400×400; 100× oil immersion, 14.14 px/µm; peripheral blood film: 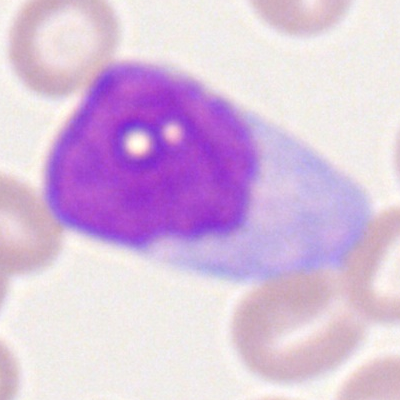The cell type is monocyte.